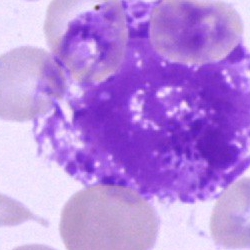

Bone marrow aspirate smear, cell at the center — artifact.